May-Grünwald-Giemsa stain; bone marrow aspirate smear
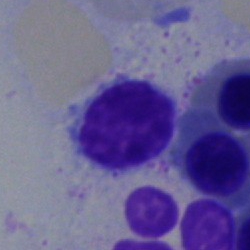
Lymphocyte.